Bone marrow aspirate smear; cell of interest centered in the field; 40× objective, oil immersion
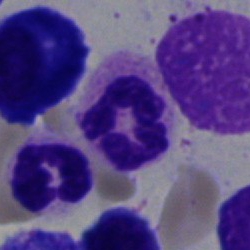

A neutrophil (segmented).